Peripheral blood smear; cropped around one cell: 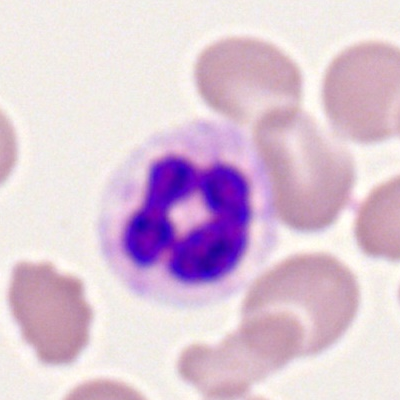 {"cell_type": "segmented neutrophil"}